Bone marrow smear — 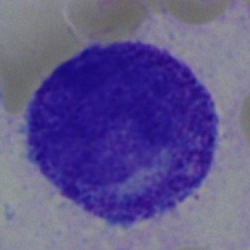

Cell type = promyelocyte.